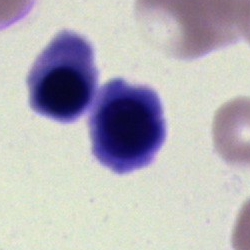 Classification = normoblast.